Bone marrow aspirate smear: 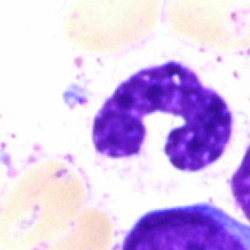
Cell type: neutrophil (segmented).